Bone marrow smear:
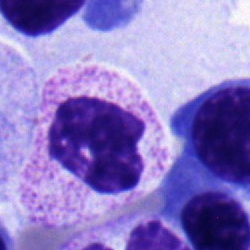

Neutrophil (segmented).